Peripheral blood smear; single-cell crop
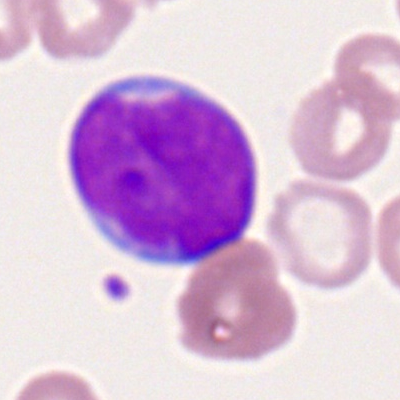
The classification is myeloblast.